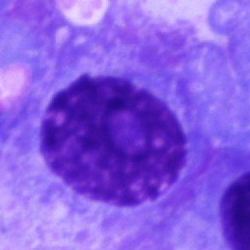
This is a plasma cell.